Bone marrow smear — 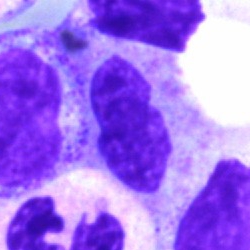
A band neutrophil.